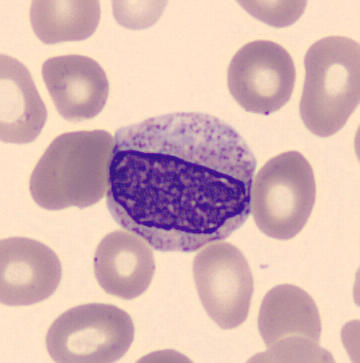

Cell: metamyelocyte.